MGG-stained; bone marrow aspirate smear; 40× objective, oil immersion — 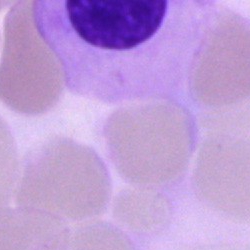Q: What is shown here?
A: An artefact.